Cropped around one cell. Bone marrow smear:
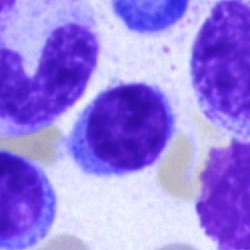

Q: What cell is this?
A: Lymphocyte.